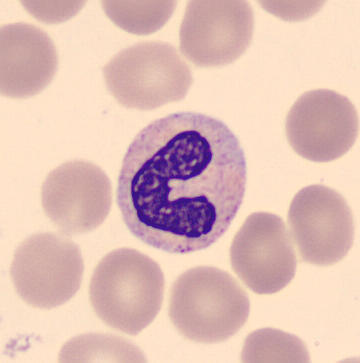
Morphology → band-form neutrophil.